Bone marrow smear. 250×250 px. May-Grünwald-Giemsa/Pappenheim stain — 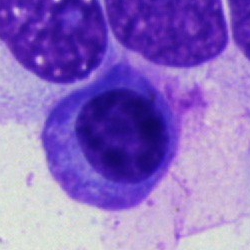 Morphology consistent with a plasma cell.